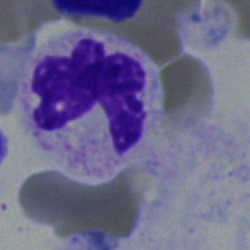 Q: Which cell type is shown here?
A: This is a polymorphonuclear neutrophil.